40× objective, oil immersion · 250×250 · bone marrow smear — 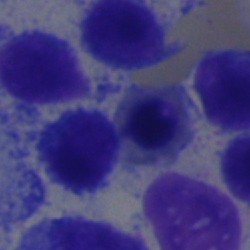
This is a nucleated red cell.